Peripheral blood film
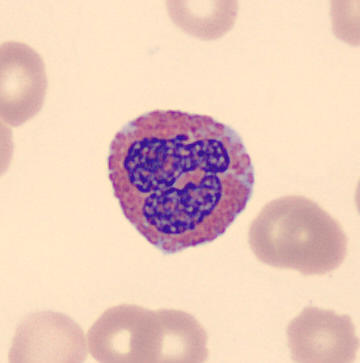

Morphological class = eosinophilic granulocyte.